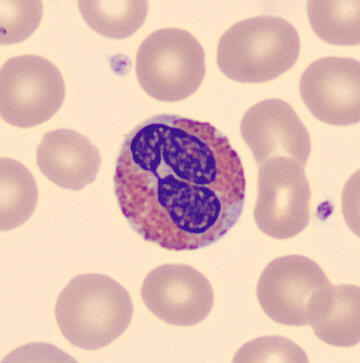

The cell shown is an eosinophil.

Image: Peripheral blood smear.